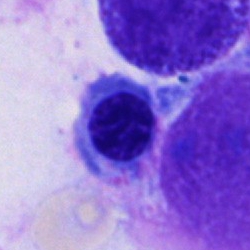Q: What cell is this?
A: Erythroblast.